Bone marrow aspirate smear. May-Grünwald-Giemsa stain — 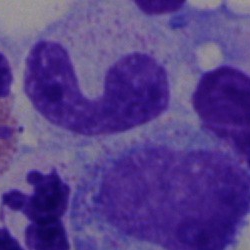Showing a band neutrophil.